Bone marrow smear:
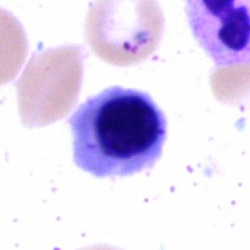
Cell — nucleated red cell.